Bone marrow aspirate smear: 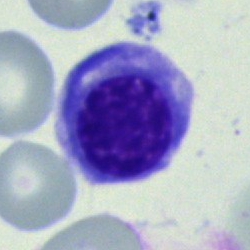 The cell type is nucleated red blood cell.